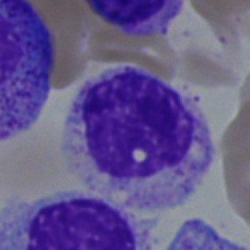
A myelocyte.